Bone marrow smear:
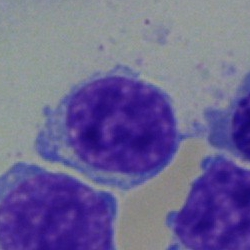
The morphological class is lymphocyte.